Bone marrow smear.
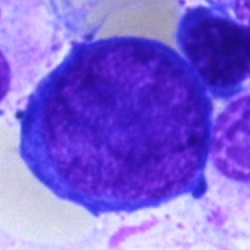Cell type — proerythroblast.